Bone marrow smear; image size 250×250; MGG-stained: 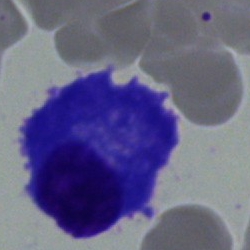

Morphology → plasma cell.